Bone marrow smear — 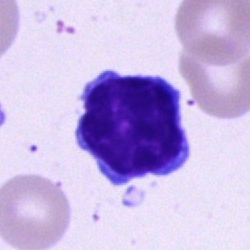Morphology — lymphocyte.